Brightfield microscopy, 40× oil immersion; bone marrow smear; cropped around one cell
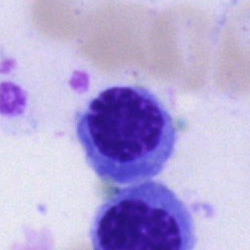

This is an erythroblast.